Bone marrow aspirate smear; brightfield, 40× oil-immersion objective; cropped around one cell:
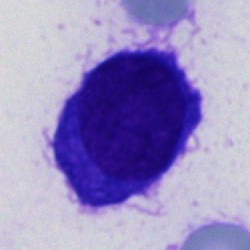 Morphology → unidentifiable cell.